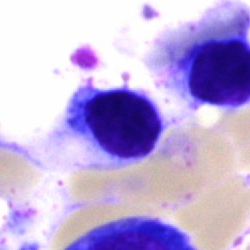 Impression → lymphocyte.